Bone marrow smear. Cell of interest centered in the field: 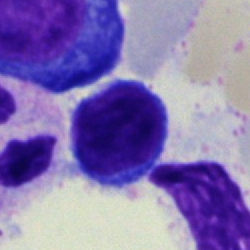 Specimen: bone marrow aspirate smear.
Classification: lymphocyte.